Single-cell crop · May-Grünwald-Giemsa/Pappenheim stain · bone marrow smear — 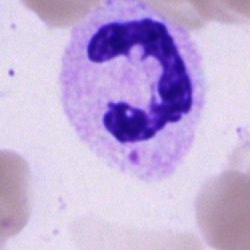Specimen: bone marrow aspirate smear.
Morphological class: segmented neutrophil.
Lineage: myeloid.